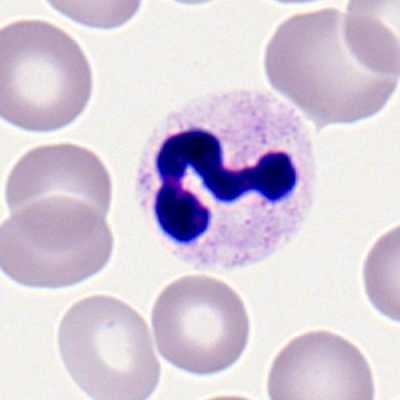

Specimen: peripheral blood film.
Cell: neutrophil (segmented).
Lineage: myeloid.